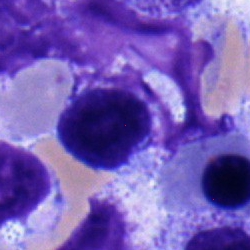

A lymphocyte on a bone marrow smear.